250 by 250 pixels · bone marrow aspirate smear: 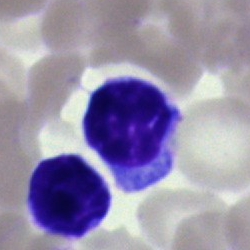The cell shown is a lymphocyte.